Bone marrow aspirate smear:
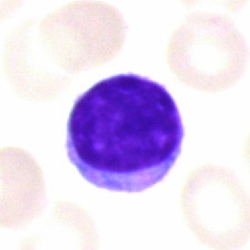Morphology — lymphocyte.